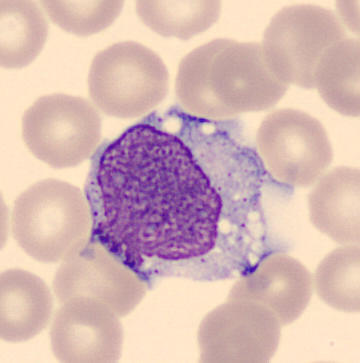Imaged on a CellaVision DM96 analyser. Peripheral blood smear. Q: What cell is this?
A: It is a monocyte.